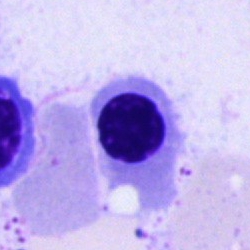
Q: What is the morphological classification of this cell?
A: Erythroblast.